Bone marrow aspirate smear:
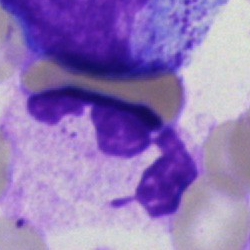
Impression — segmented neutrophil.